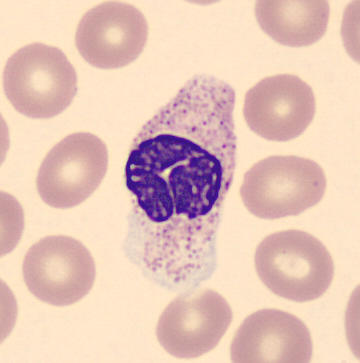
Acquisition: Peripheral blood film · single-cell crop.

{"cell_type": "band neutrophil", "lineage": "myeloid"}